Bone marrow smear · 250×250 · field centered on one cell: 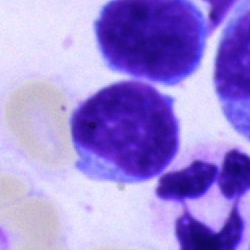

The classification is lymphocyte.